250 by 250 pixels. Cell of interest centered in the field. Bone marrow smear — 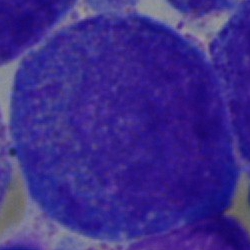

Impression — promyelocyte.